Bone marrow smear
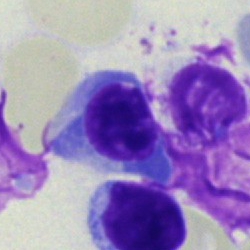 Cell = normoblast.